Bone marrow aspirate smear — 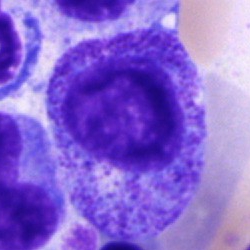
Q: Which cell type is shown here?
A: A progranulocyte.